Bone marrow aspirate smear: 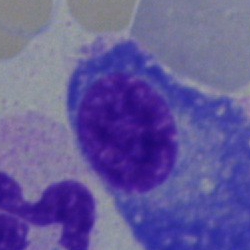

Q: What is shown here?
A: It is a plasma cell.